Bone marrow aspirate smear. May-Grünwald-Giemsa stain: 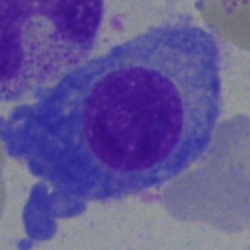 {"cell_type": "plasmacyte", "lineage": "lymphoid"}